Bone marrow aspirate smear
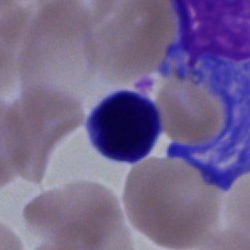
Morphology consistent with a lymphocyte.